Bone marrow aspirate smear; cell of interest centered in the field.
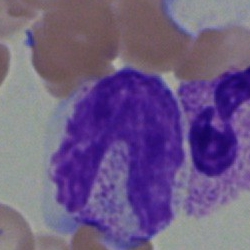
Impression — metamyelocyte.